Bone marrow aspirate smear.
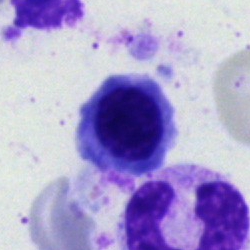 Showing a nucleated red blood cell.